Bone marrow smear
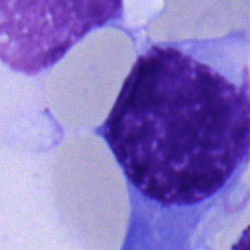Impression → erythroblast.